Bone marrow smear — 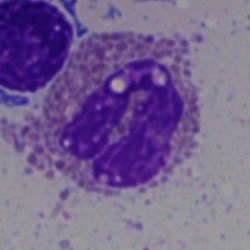 Q: What is the morphological classification of this cell?
A: Eosinophil.